Bone marrow aspirate smear · brightfield microscopy, 40× oil immersion · field centered on one cell:
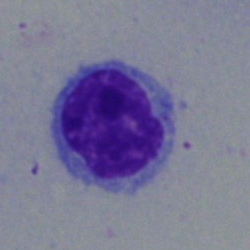Specimen: bone marrow aspirate smear.
Classification: lymphocyte.